250×250 px. Bone marrow aspirate smear:
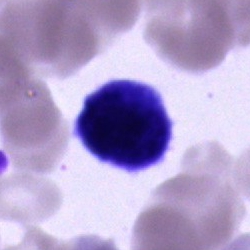
Showing an unidentifiable cell.